Bone marrow aspirate smear — 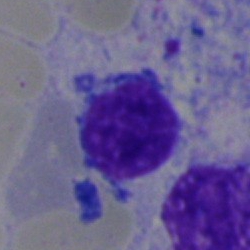

Cell = lymphocyte.